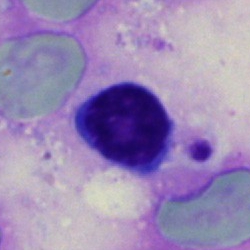
Cell type: lymphocyte.